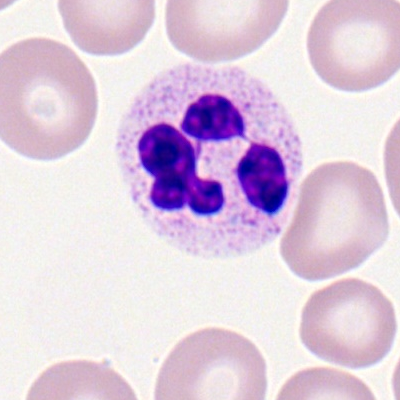 Cell: neutrophil (segmented).